Bone marrow aspirate smear — 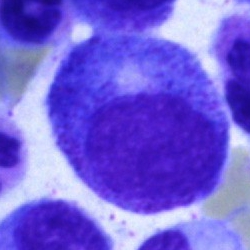
{"cell_type": "promyelocyte", "lineage": "myeloid"}